Bone marrow smear. 40× oil immersion — 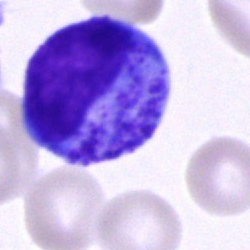{"cell_type": "promyelocyte", "lineage": "myeloid"}